40× objective, oil immersion. Bone marrow aspirate smear — 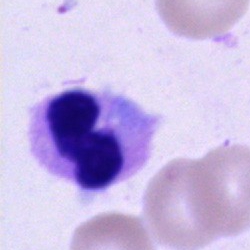Showing a neutrophil (segmented).